Bone marrow aspirate smear; 40× objective, oil immersion
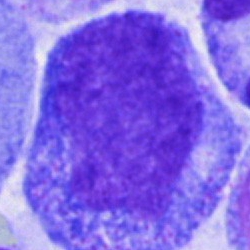The morphological class is progranulocyte.